Bone marrow aspirate smear
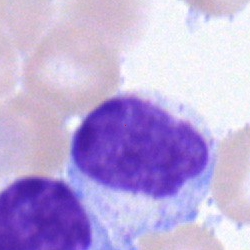 This is a lymphocyte.